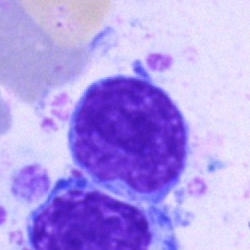Specimen: bone marrow aspirate smear.
Cell: lymphocyte.